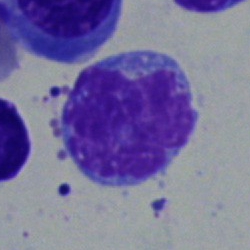 The cell shown is a lymphocyte.